Bone marrow aspirate smear — 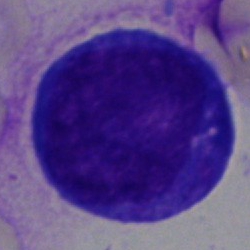The classification is blast.